250×250 px; bone marrow smear; Pappenheim-stained:
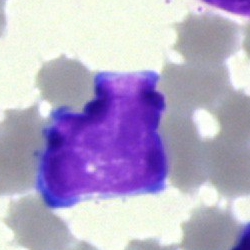Cell type — lymphocyte.